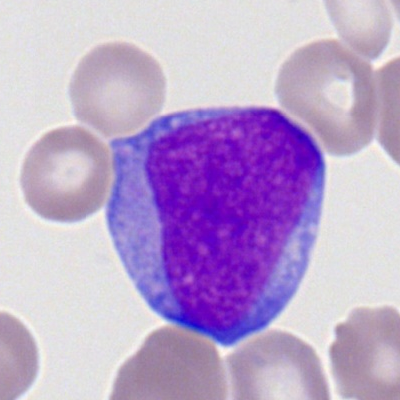Q: What cell is this?
A: This is a myeloid blast.